Bone marrow smear.
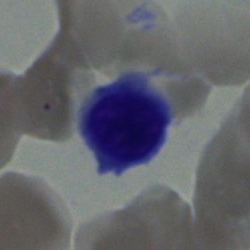

Q: What is the morphological classification of this cell?
A: It is a lymphocyte.